Bone marrow aspirate smear: 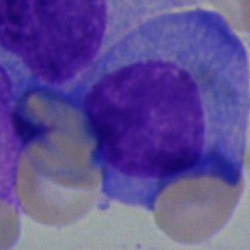Morphology — plasma cell.